Peripheral blood smear.
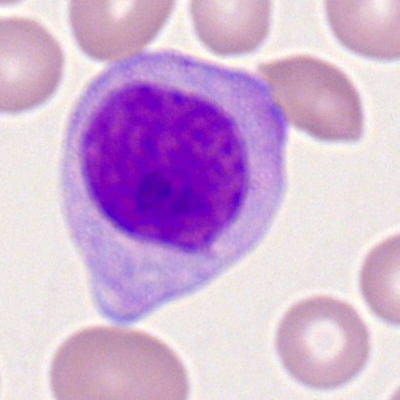Specimen: peripheral blood film.
Cell: monoblast.
Lineage: myeloid.